Cell of interest centered in the field. Bone marrow smear. 250×250 px.
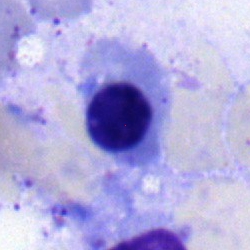 A nucleated red blood cell.